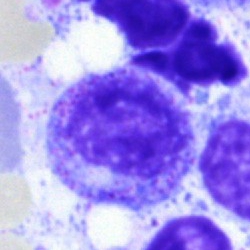 Q: What cell is this?
A: It is a metamyelocyte.